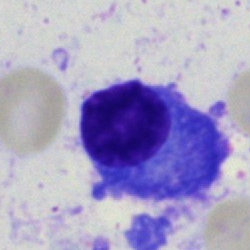 Cell: plasmacyte.